Bone marrow smear:
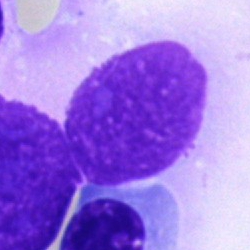
This is an artifact.